Bone marrow smear.
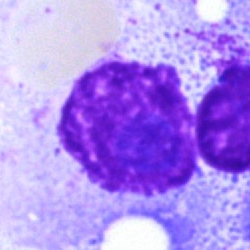
Morphology — artifact.